Bone marrow smear; 250×250
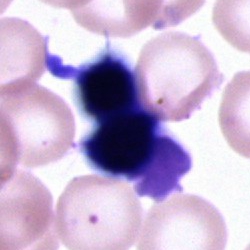

Cell type = artefact.